May-Grünwald-Giemsa stain; bone marrow aspirate smear:
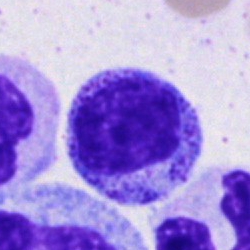Specimen: bone marrow smear.
Cell type: myelocyte.
Lineage: myeloid.